Field centered on one cell; peripheral blood smear — 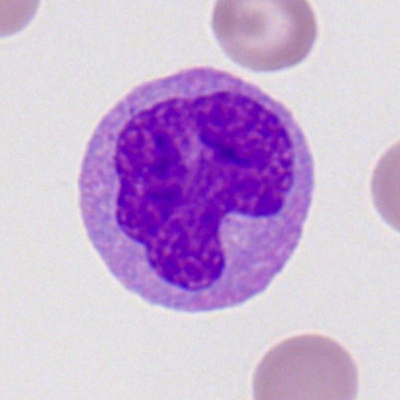 Morphology consistent with a monocyte.